Pappenheim-stained · bone marrow smear: 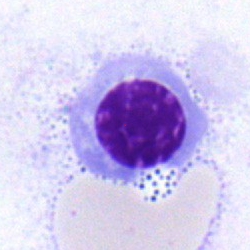Morphology — normoblast.